250×250; cell of interest centered in the field; bone marrow smear:
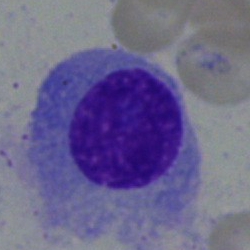 The cell is plasma cell.